Bone marrow smear; 40× objective, oil immersion — 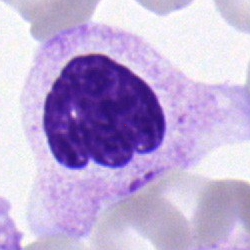This is a neutrophil (segmented).